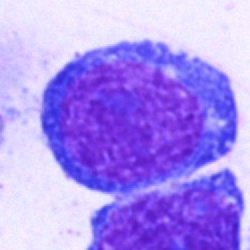 Showing a pronormoblast.